Bone marrow smear:
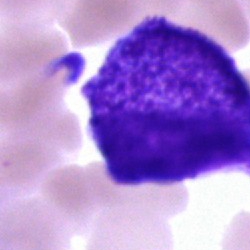

Q: What is the morphological classification of this cell?
A: This is a blast.